Bone marrow aspirate smear
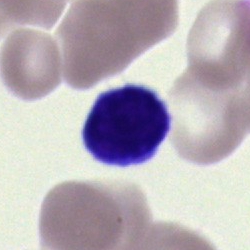
Morphology consistent with a lymphocyte.